Bone marrow aspirate smear: 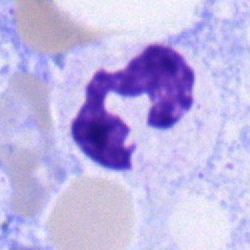
Q: What is shown here?
A: It is a neutrophil (segmented).